Bone marrow smear
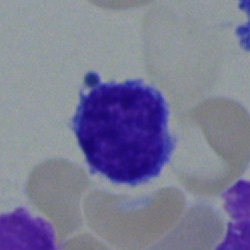
This is a lymphocyte.